May-Grünwald-Giemsa/Pappenheim stain · bone marrow aspirate smear.
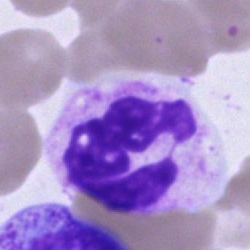

Eosinophilic granulocyte.